Bone marrow smear
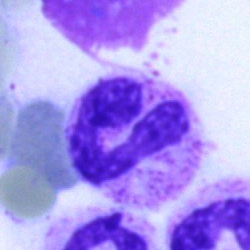 Morphology consistent with a polymorphonuclear neutrophil.